Brightfield microscopy, 40× oil immersion · bone marrow aspirate smear · field centered on one cell:
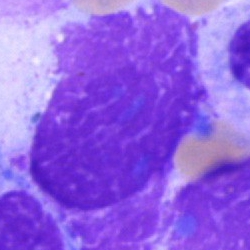

The cell shown is an artefact.